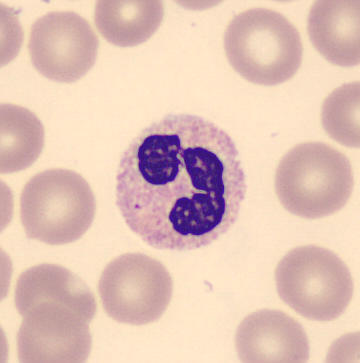
Morphological class — neutrophil (segmented). Image: Peripheral blood smear. May Grünwald-Giemsa stain.